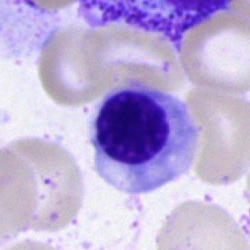

Bone marrow smear showing a nucleated red blood cell.